Bone marrow smear — 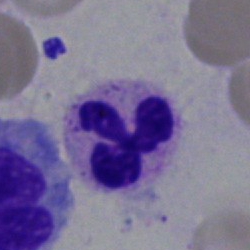

Specimen: bone marrow smear.
Cell type: neutrophil (segmented).
Lineage: myeloid.